Bone marrow smear. 250×250 px. 40× objective, oil immersion
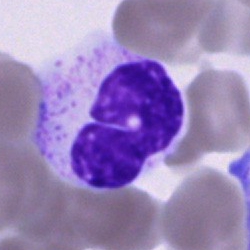

Q: What type of cell is this?
A: A polymorphonuclear neutrophil.